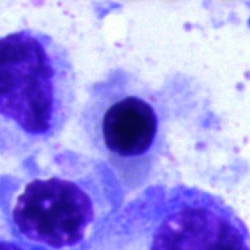The cell shown is a normoblast.